Peripheral blood smear · cell of interest centered in the field.
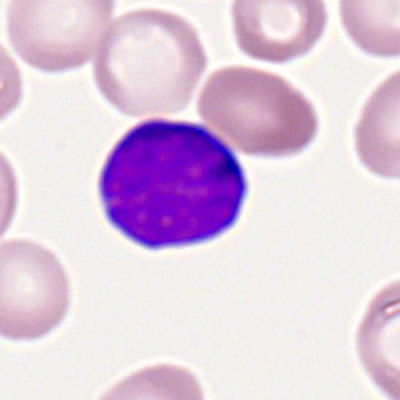 Cell at the center identified as a myeloblast.